Bone marrow aspirate smear.
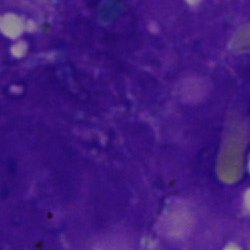 {"cell_type": "artifact"}